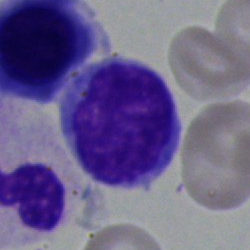
Bone marrow smear showing a lymphocyte.